250 by 250 pixels · bone marrow aspirate smear.
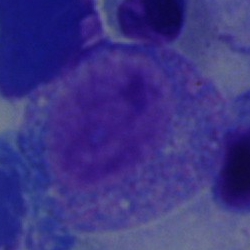
Specimen: bone marrow aspirate smear.
Classification: progranulocyte.
Lineage: myeloid.